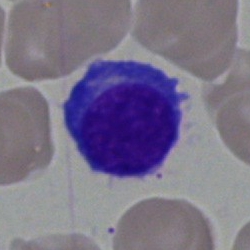 Bone marrow aspirate smear, cell at the center — plasma cell.